Bone marrow smear:
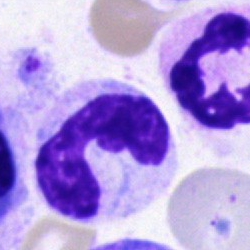 The cell is band-form neutrophil.